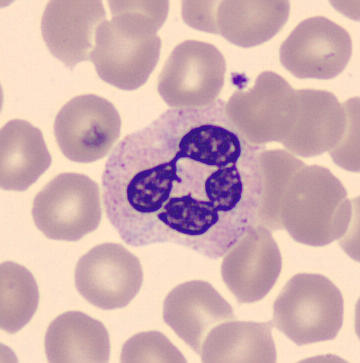 Image: Automated cell imaging (CellaVision DM96).
Specimen: peripheral blood film.
Classification: neutrophil (segmented).
Lineage: myeloid.